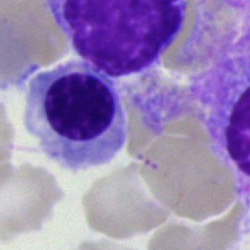Cell type = nucleated red blood cell.